Bone marrow smear: 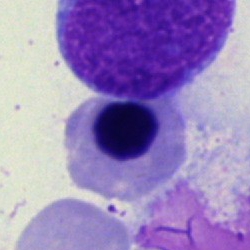
Nucleated red cell.